Bone marrow smear: 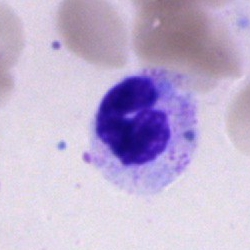Cell type — segmented neutrophil.